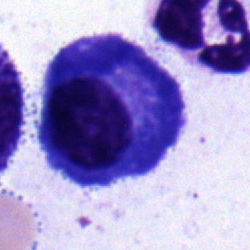
Bone marrow smear showing a plasmacyte.